Bone marrow smear:
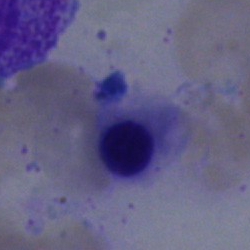 This is a nucleated red blood cell.